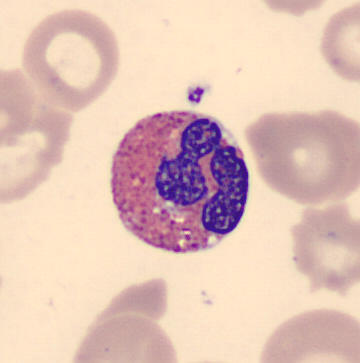
Q: What cell is this?
A: This is an eosinophilic granulocyte. Preparation: Peripheral blood smear.